Bone marrow aspirate smear.
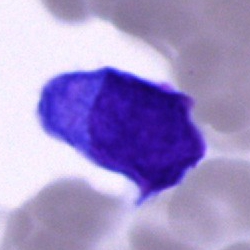
Specimen: bone marrow smear.
Classification: blast cell.